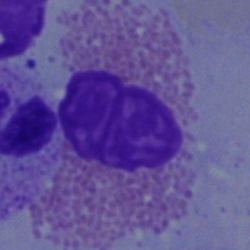

An eosinophilic granulocyte on a bone marrow smear.